Bone marrow smear · cropped around one cell
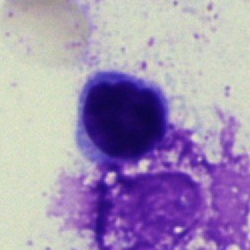 {"cell_type": "lymphocyte", "lineage": "lymphoid"}